Bone marrow smear. 40× oil immersion — 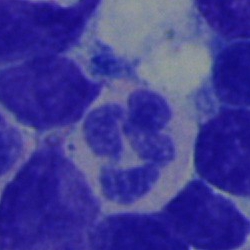
{"cell_type": "segmented neutrophil", "lineage": "myeloid"}